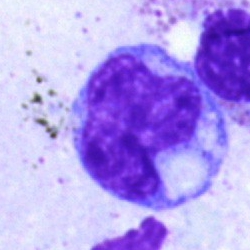

Cell — monocyte.